Bone marrow aspirate smear — 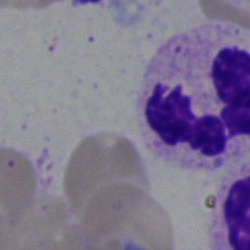

The cell shown is a segmented neutrophil.